Bone marrow smear. 40× oil immersion: 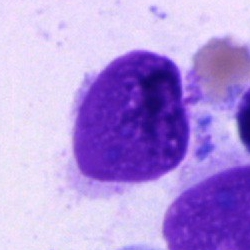 The morphological class is artifact.